Bone marrow smear — 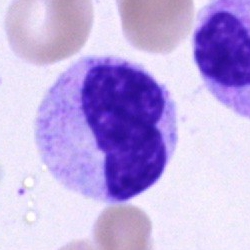 Q: Identify the cell.
A: A neutrophil (segmented).